250×250 · bone marrow smear.
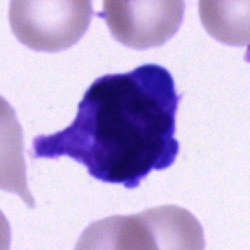 Morphological class — unidentifiable cell.